Bone marrow smear.
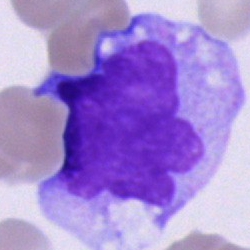The cell shown is a monocyte.